Bone marrow aspirate smear:
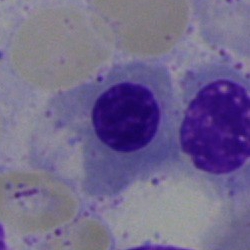Showing an erythroblast.